Peripheral blood smear — 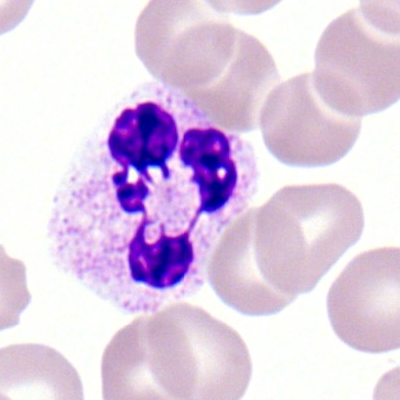Morphological class — segmented neutrophil.